Bone marrow smear
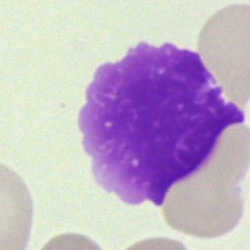
Q: What is shown here?
A: An artefact.